Bone marrow aspirate smear. 40× objective, oil immersion: 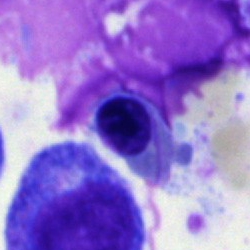
{"cell_type": "erythroblast", "lineage": "erythroid"}